Single-cell crop. Bone marrow aspirate smear: 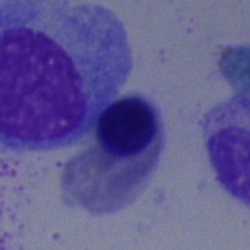Q: What is shown here?
A: This is a normoblast.